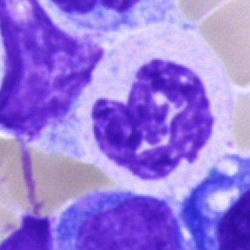Impression → segmented neutrophil.